Bone marrow smear — 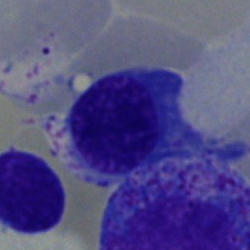This is a nucleated red cell.